Bone marrow aspirate smear · 250 by 250 pixels: 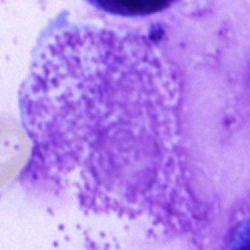
Cell: artifact.